Bone marrow aspirate smear: 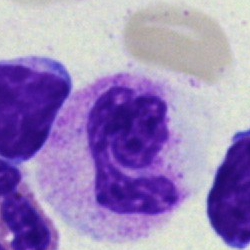

Specimen: bone marrow aspirate smear.
Classification: neutrophil (segmented).
Lineage: myeloid.